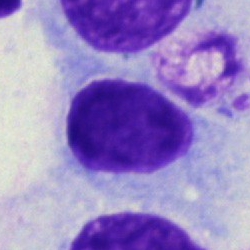 The classification is lymphocyte.